Bone marrow smear · cell of interest centered in the field: 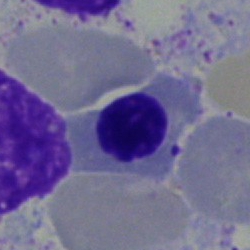 A normoblast.